Peripheral blood film: 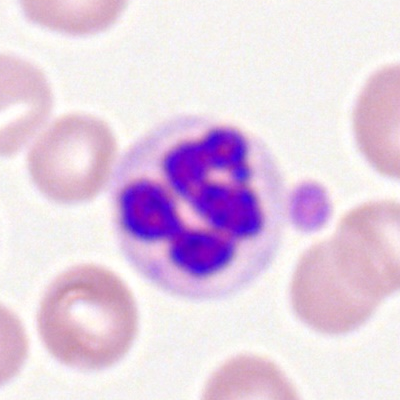Showing a segmented neutrophil.